Bone marrow aspirate smear.
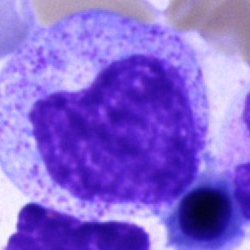
Progranulocyte.